400×400 px. Peripheral blood smear:
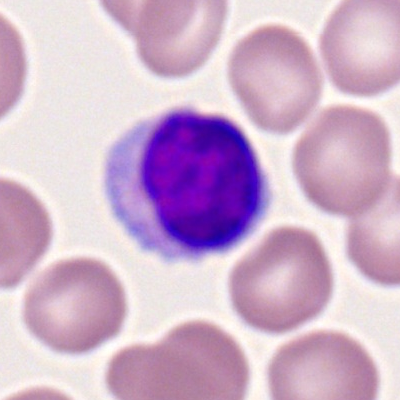
Q: Identify the cell.
A: Typical lymphocyte.